Bone marrow aspirate smear:
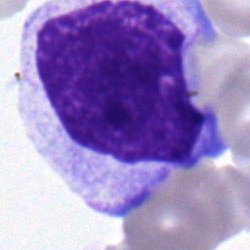
Classification — myelocyte.